Bone marrow aspirate smear. 40× objective, oil immersion.
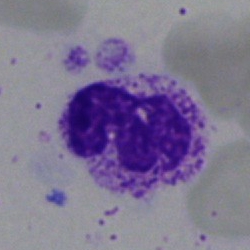

Neutrophil (segmented).